Bone marrow aspirate smear; cropped around one cell: 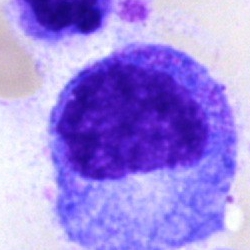
Morphological class = progranulocyte.